Single-cell crop · bone marrow aspirate smear.
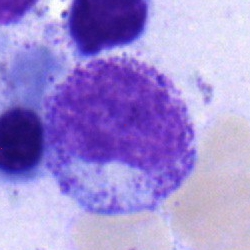 Morphology consistent with a myelocyte.